Bone marrow aspirate smear: 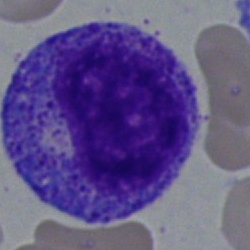Q: Identify the cell.
A: This is a myelocyte.